Bone marrow smear — 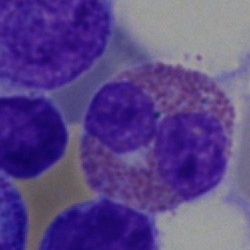 Cell type: eosinophil.